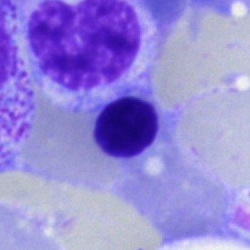

Bone marrow aspirate smear, cell at the center — nucleated red blood cell.